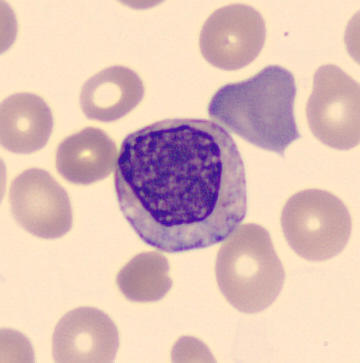 Image: Peripheral blood smear. Field centered on one cell. Automated cell imaging (CellaVision DM96).

Morphological class = myelocyte.